Bone marrow smear
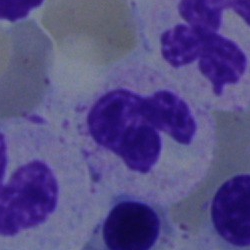

The cell shown is a segmented neutrophil.